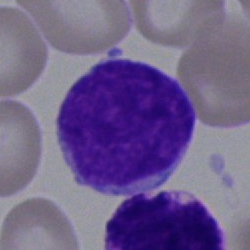Showing a blast.